Bone marrow smear — 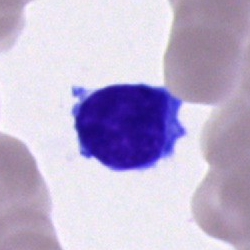

Q: What cell is this?
A: Lymphocyte.